Bone marrow aspirate smear.
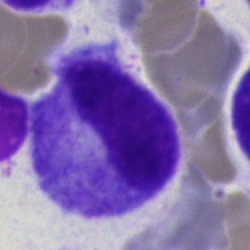 Morphology → progranulocyte.